Bone marrow smear
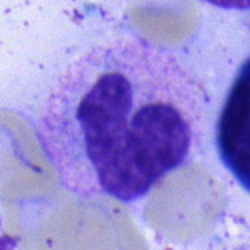Specimen: bone marrow aspirate smear.
Cell: stab cell.
Lineage: myeloid.